Peripheral blood film — 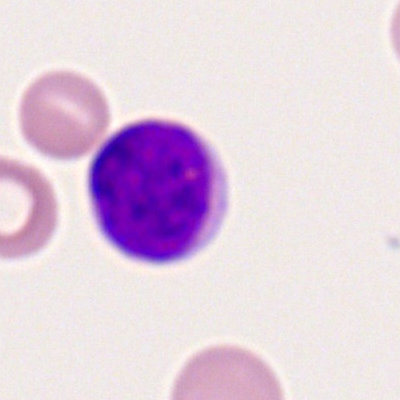

Q: What is the morphological classification of this cell?
A: Lymphocyte.